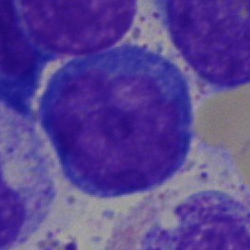 Classification: blast.